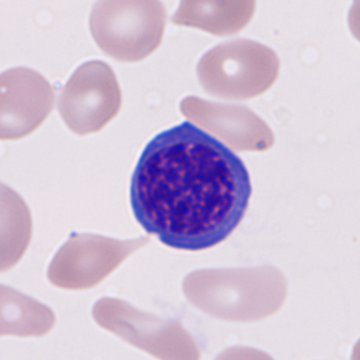

This is a nucleated red cell.